Field centered on one cell · bone marrow aspirate smear:
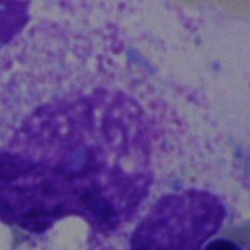 An artifact.